Bone marrow smear:
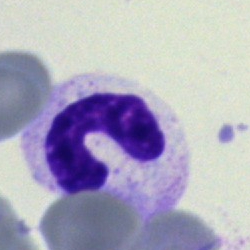 Impression → band-form neutrophil.